Bone marrow smear. Field centered on one cell:
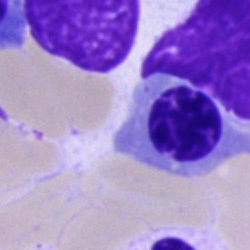 Q: Which cell type is shown here?
A: Nucleated red cell.